Cropped around one cell. Bone marrow aspirate smear. May-Grünwald-Giemsa/Pappenheim stain
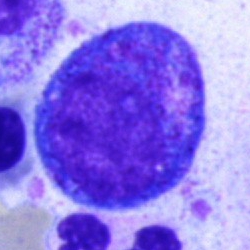
This is a progranulocyte.